360 by 363 pixels · peripheral blood film
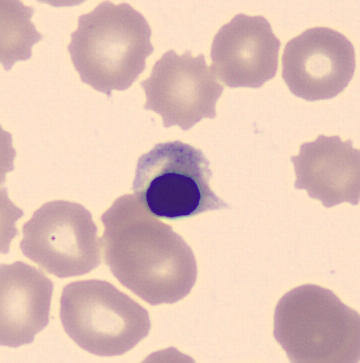Showing a nucleated red blood cell.